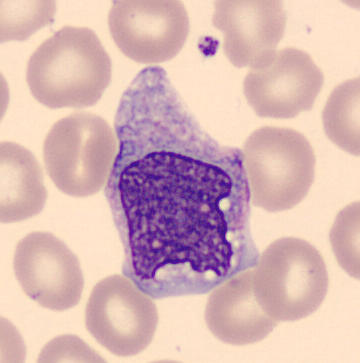 Preparation: Peripheral blood smear.

A monocyte.